250×250 · bone marrow smear:
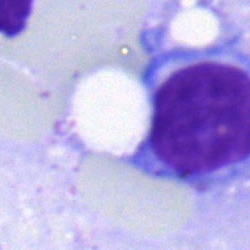
The classification is lymphocyte.